Peripheral blood smear:
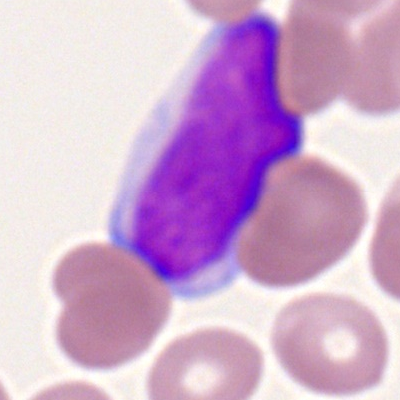

Classification: myeloblast.